Brightfield microscopy, 40× oil immersion · bone marrow aspirate smear:
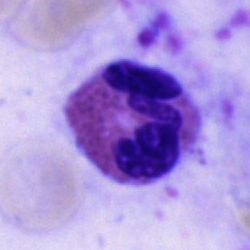 Classification — eosinophilic granulocyte.